Bone marrow smear:
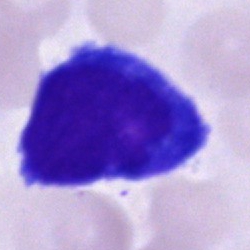This is a monocyte.